Cropped around one cell. Bone marrow aspirate smear:
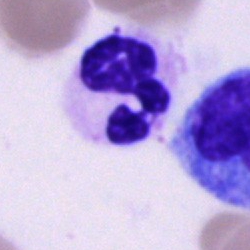
Morphological class: segmented neutrophil.